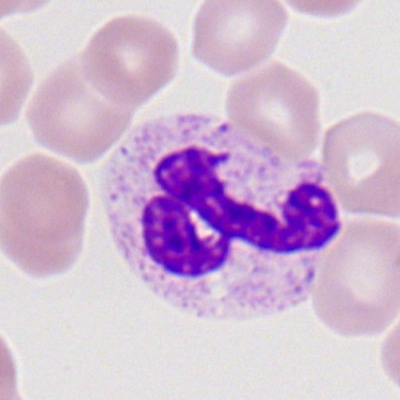Morphology — segmented neutrophil.